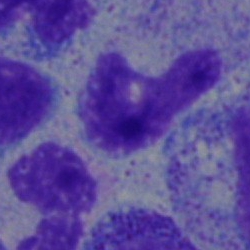 Showing a stab cell.